Cropped around one cell · bone marrow smear.
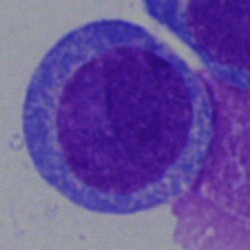Specimen: bone marrow aspirate smear.
Classification: blast.